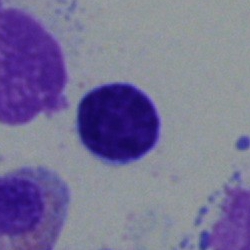

Morphological class: lymphocyte.